Cropped around one cell. Bone marrow aspirate smear. 250×250 px.
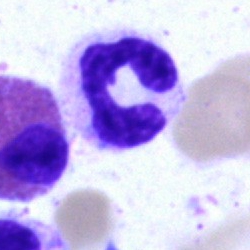 Cell — segmented neutrophil.